250×250 px. Bone marrow aspirate smear — 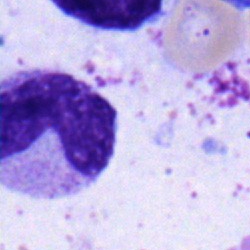The cell shown is a band neutrophil.